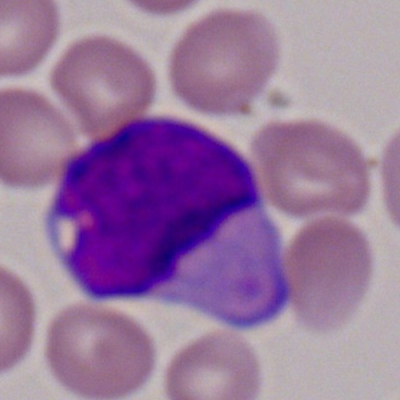
Cell — myeloid blast.